Bone marrow smear — 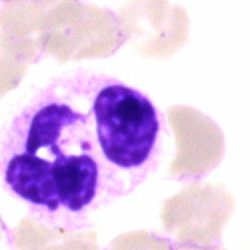Morphology consistent with a segmented neutrophil.